Peripheral blood film
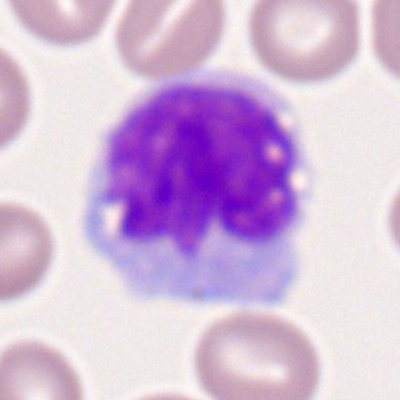

Morphology consistent with a monocyte.